40× oil immersion. Cropped around one cell. Bone marrow smear.
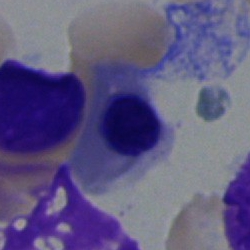

Morphology consistent with an erythroblast.